Cell of interest centered in the field · peripheral blood smear.
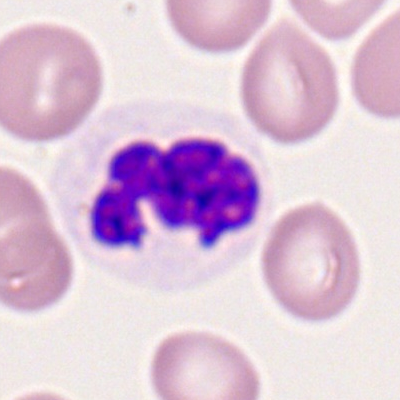Showing a segmented neutrophil.